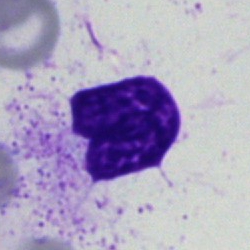The cell is artifact.